Bone marrow smear: 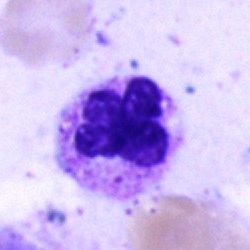

Classification — polymorphonuclear neutrophil.